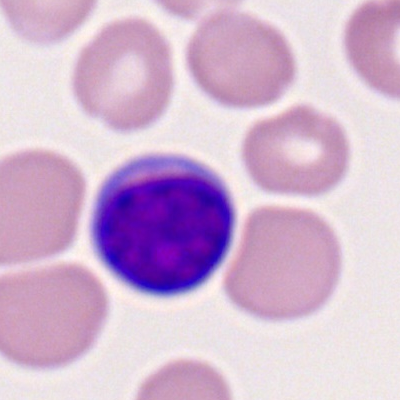{"cell_type": "lymphocyte", "lineage": "lymphoid"}